Field centered on one cell; bone marrow aspirate smear:
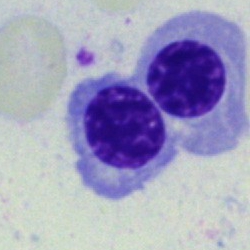
Morphological class = nucleated red cell.